Cell of interest centered in the field · 100× objective, oil immersion · peripheral blood smear — 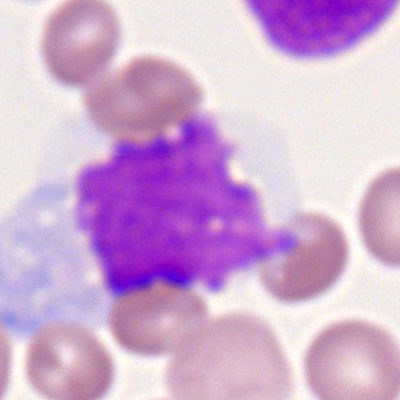
{"cell_type": "monocyte"}